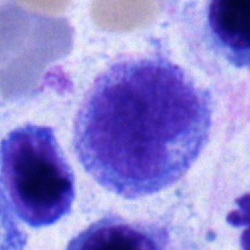
Specimen: bone marrow aspirate smear.
Classification: monocyte.
Lineage: myeloid.